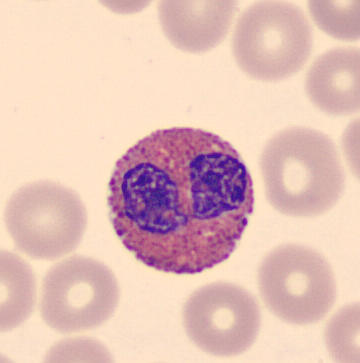
Specimen: peripheral blood film.
Classification: eosinophilic granulocyte.
Lineage: myeloid.

Preparation: Field centered on one cell.